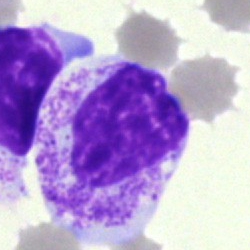
The cell shown is a myelocyte.